Bone marrow aspirate smear:
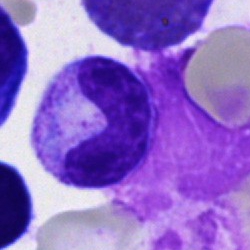
Morphological class — band neutrophil.